Peripheral blood film
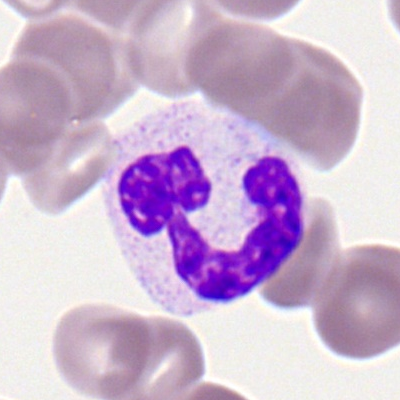 Cell at the center identified as a neutrophil (segmented).